250×250; bone marrow smear; May-Grünwald-Giemsa stain
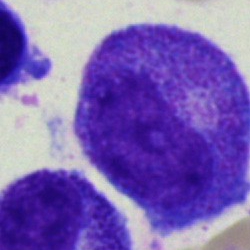
{"cell_type": "promyelocyte", "lineage": "myeloid"}